Bone marrow smear. 250 by 250 pixels
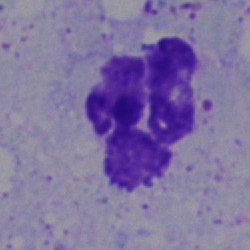Segmented neutrophil.